Bone marrow smear. 250×250 px — 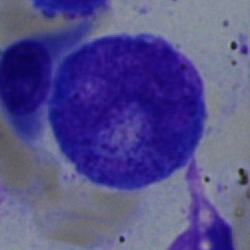 {"cell_type": "progranulocyte", "lineage": "myeloid"}